Bone marrow aspirate smear:
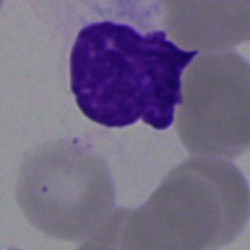

Impression — artefact.